Bone marrow smear: 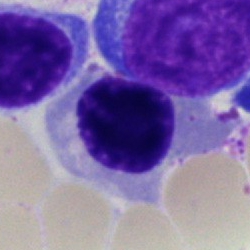

A nucleated red cell.